Cropped around one cell; peripheral blood film; 100× oil immersion:
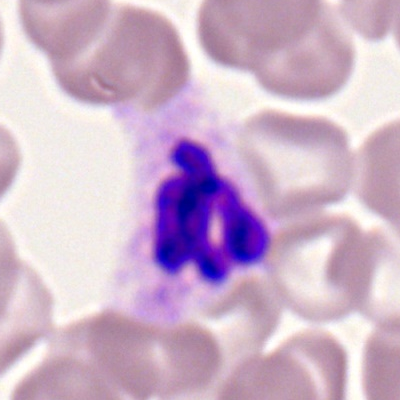
Cell type — neutrophil (segmented).